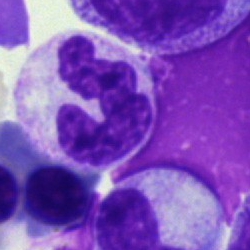
Cell type = neutrophil (segmented).